Bone marrow smear:
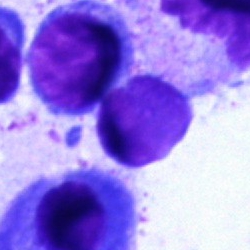 {"cell_type": "lymphocyte"}